Bone marrow smear — 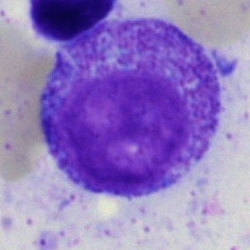 Cell type: myelocyte.